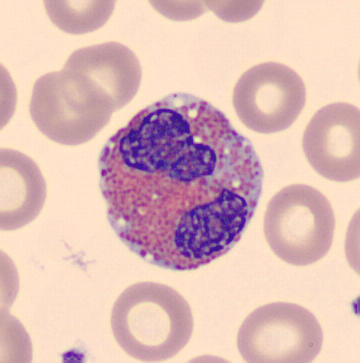
Q: Identify the cell.
A: This is an eosinophilic granulocyte. Preparation: Image size 360×363 · peripheral blood film · CellaVision DM96 digital cell image.